Brightfield microscopy, 40× oil immersion. MGG-stained. Bone marrow smear — 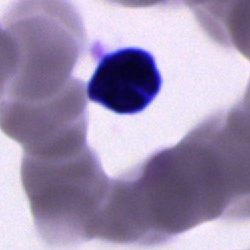Q: What cell is this?
A: An unidentifiable cell.